Bone marrow smear: 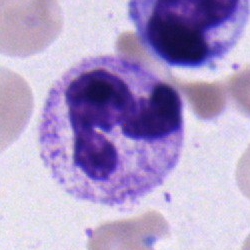 Impression → segmented neutrophil.